Bone marrow aspirate smear
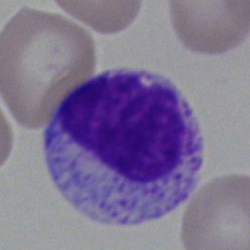{"cell_type": "myelocyte"}